Bone marrow smear — 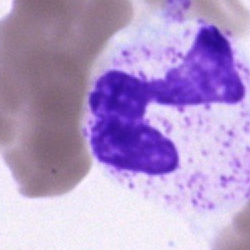Impression → polymorphonuclear neutrophil.